M8 digital microscope (Precipoint), 100× oil immersion; peripheral blood film; Romanowsky-type stain.
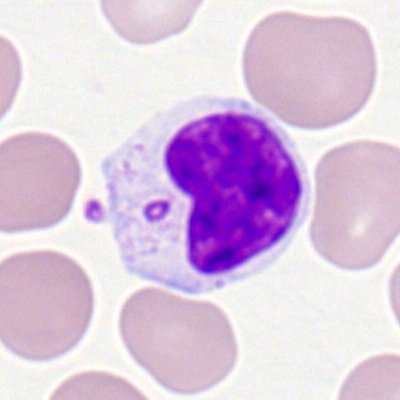
Classification = lymphocyte.